Bone marrow smear · 250×250.
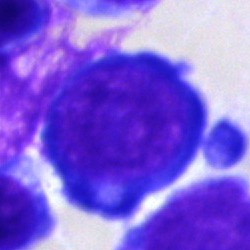

Classification: proerythroblast.